Peripheral blood film; cell of interest centered in the field; 360 by 363 pixels:
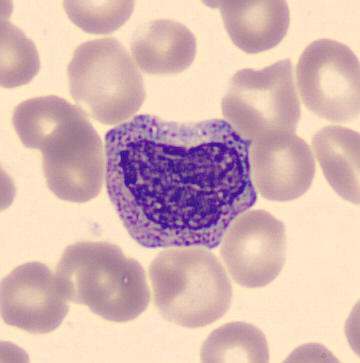
Cell = myelocyte.